Bone marrow smear:
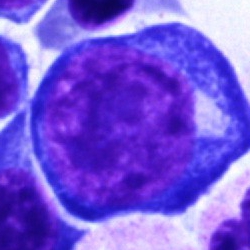
Morphology consistent with a proerythroblast.